Bone marrow aspirate smear: 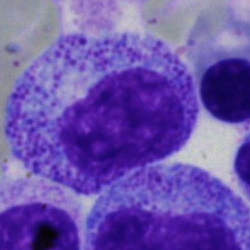
Morphological class — myelocyte.